Field centered on one cell · bone marrow aspirate smear.
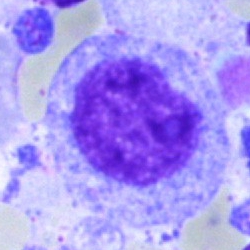
Classification: promyelocyte.